250×250 px; MGG-stained; bone marrow aspirate smear: 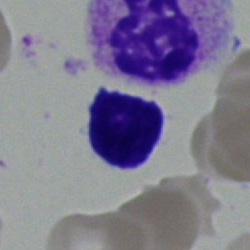 Morphology — lymphocyte.